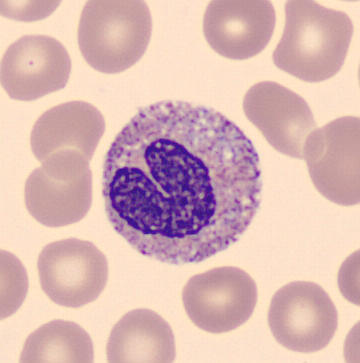 Image: Peripheral blood film; image size 360×363.
Showing a neutrophil (band).